Peripheral blood smear
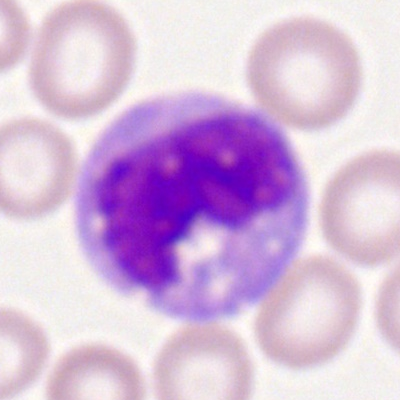The morphological class is monocyte.